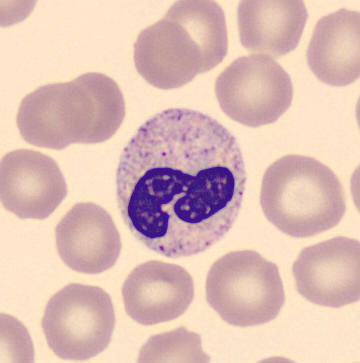 A neutrophil (segmented) on a peripheral blood smear.